Bone marrow aspirate smear — 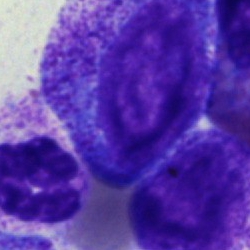 A promyelocyte.